Bone marrow aspirate smear — 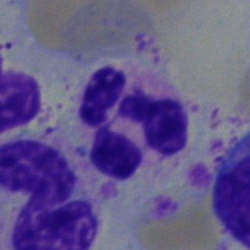

Classification = segmented neutrophil.